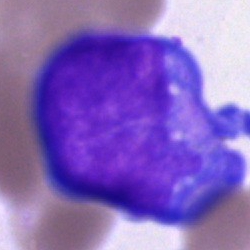Specimen: bone marrow smear.
Morphological class: blast.